40× oil immersion. Bone marrow smear:
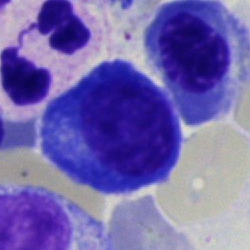 The cell is plasma cell.